Bone marrow aspirate smear.
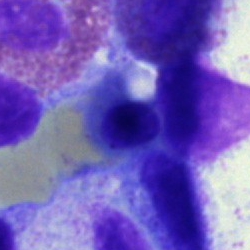
Q: What cell is this?
A: It is a normoblast.